Bone marrow aspirate smear. Field centered on one cell:
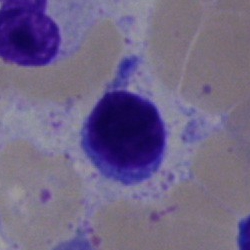

Q: Which cell type is shown here?
A: A lymphocyte.